Brightfield, 40× oil-immersion objective · bone marrow smear · May-Grünwald-Giemsa stain
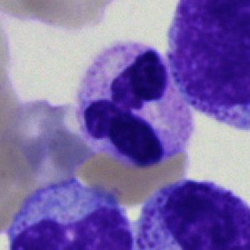Specimen: bone marrow smear.
Classification: segmented neutrophil.
Lineage: myeloid.